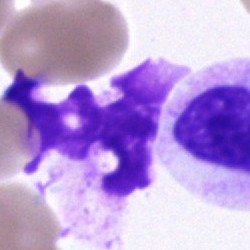 Bone marrow smear showing an unidentifiable cell.